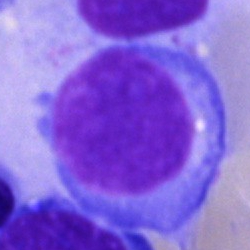Showing a blast.